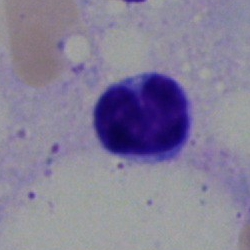

Morphological class = lymphocyte.